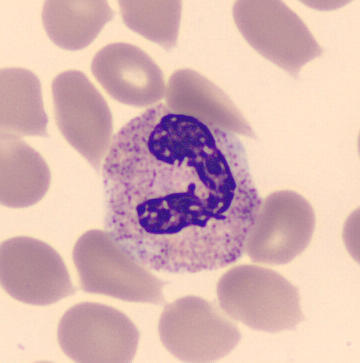Neutrophil (segmented).